Bone marrow smear. Brightfield, 40× oil-immersion objective:
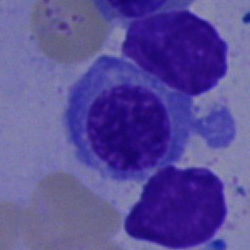
Showing a normoblast.